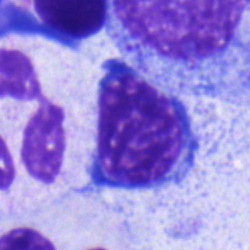 Morphological class — nucleated red blood cell.